Cell of interest centered in the field; bone marrow aspirate smear; 40× oil immersion
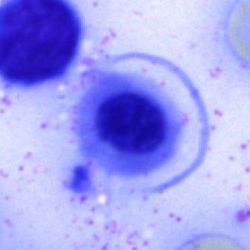Cell type = normoblast.